Bone marrow aspirate smear.
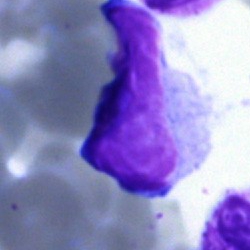
The classification is artifact.